250 by 250 pixels; May-Grünwald-Giemsa stain; bone marrow smear:
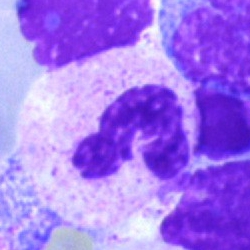 Q: What cell is this?
A: This is a neutrophil (segmented).